Bone marrow aspirate smear
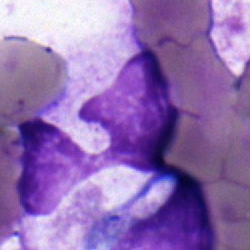

This is a polymorphonuclear neutrophil.